Bone marrow smear. May-Grünwald-Giemsa/Pappenheim stain — 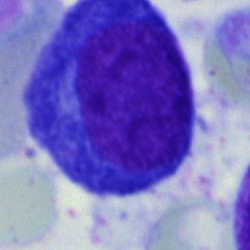
Morphology → pronormoblast.